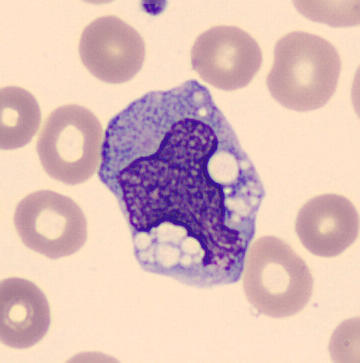
Morphology → monocyte.